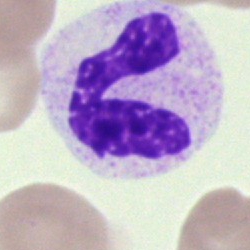 Bone marrow aspirate smear, cell at the center — segmented neutrophil.